Bone marrow aspirate smear.
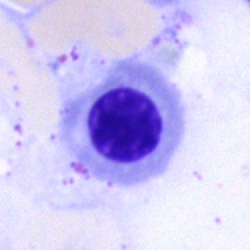
Morphology → erythroblast.